Bone marrow smear: 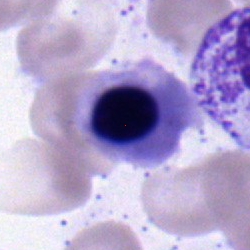
Morphology consistent with a nucleated red cell.